Bone marrow smear.
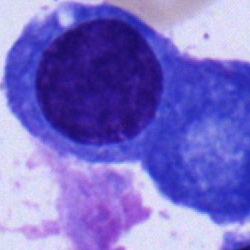Q: What type of cell is this?
A: A plasma cell.